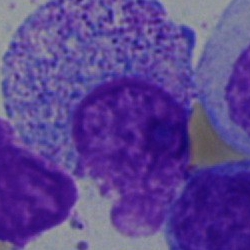Specimen: bone marrow smear.
Cell: promyelocyte.
Lineage: myeloid.